Brightfield microscopy, 40× oil immersion. Single-cell crop. Bone marrow smear: 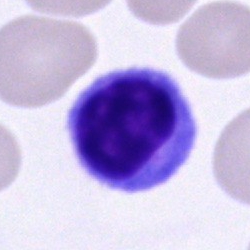 Cell type: lymphocyte.